Bone marrow smear
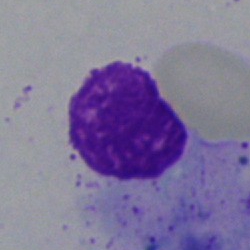An artifact.